Bone marrow smear
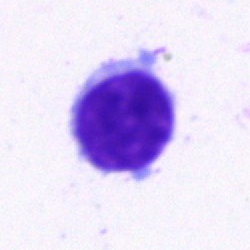

Showing a lymphocyte.